MGG-stained; bone marrow aspirate smear
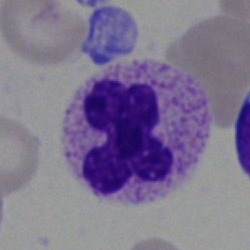
The cell is polymorphonuclear neutrophil.